May-Grünwald-Giemsa stain; cell of interest centered in the field; bone marrow smear.
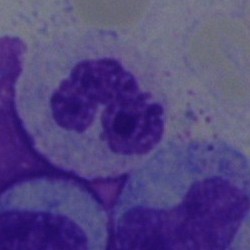 The cell type is neutrophil (band).